250×250 px; bone marrow aspirate smear: 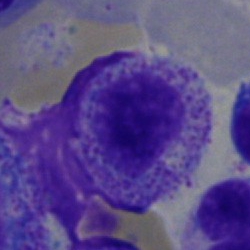

{"cell_type": "myelocyte", "lineage": "myeloid"}